40× objective, oil immersion · bone marrow smear — 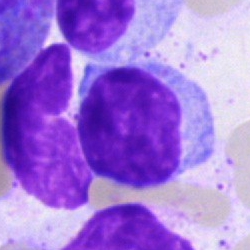
The cell is lymphocyte.